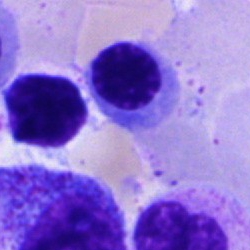Specimen: bone marrow aspirate smear.
Cell type: nucleated red blood cell.